Peripheral blood film — 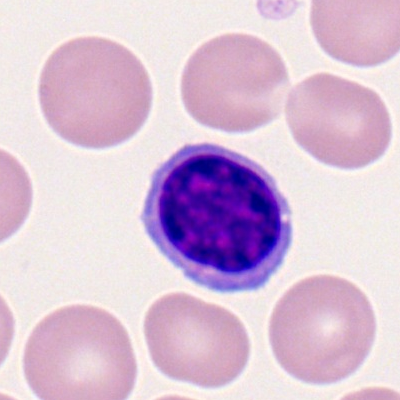 The cell shown is a typical lymphocyte.